Image size 250×250; bone marrow aspirate smear; 40× objective, oil immersion: 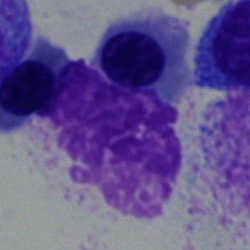
Q: What is the morphological classification of this cell?
A: An erythroblast.